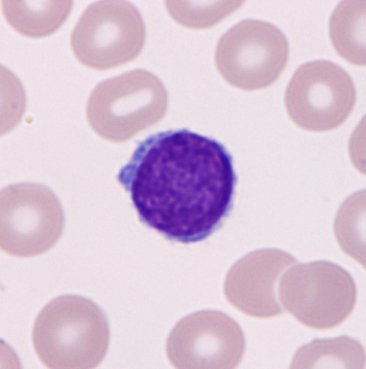

Cell type = lymphocyte.